Bone marrow aspirate smear — 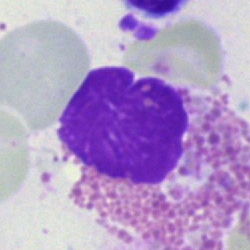

Cell = eosinophilic granulocyte.